Bone marrow smear — 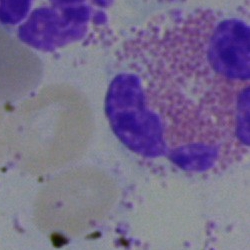
Showing an eosinophilic granulocyte.